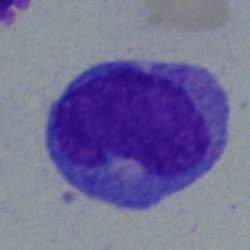 The cell type is monocyte.